Bone marrow aspirate smear
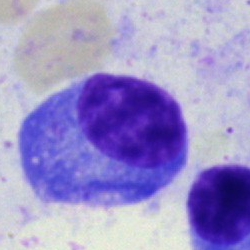 This is a plasma cell.